Bone marrow aspirate smear. Cell of interest centered in the field:
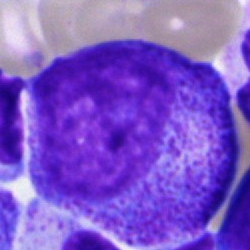
Cell type — promyelocyte.